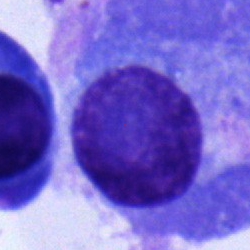 Classification: plasmacyte.